Bone marrow aspirate smear.
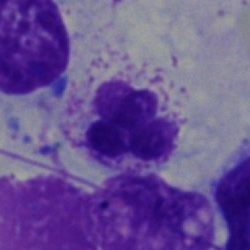Q: What is the morphological classification of this cell?
A: It is a polymorphonuclear neutrophil.